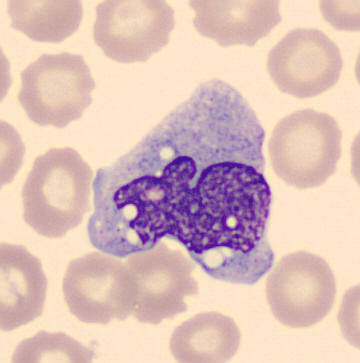

Morphological class = monocyte.